Bone marrow smear:
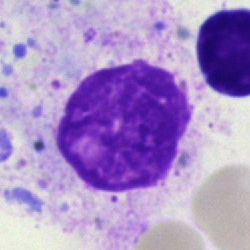 Specimen: bone marrow smear.
Classification: artifact.